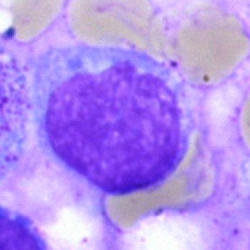 Q: Which cell type is shown here?
A: This is a lymphocyte.